Romanowsky-stained; peripheral blood film:
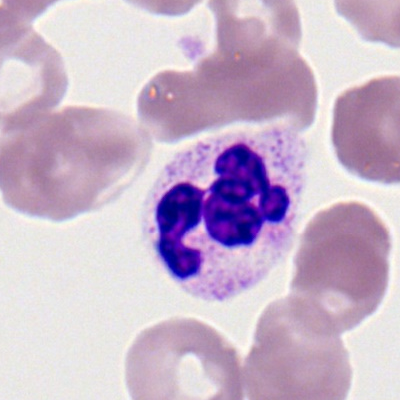This is a polymorphonuclear neutrophil.